Cropped around one cell · 250×250 px · bone marrow aspirate smear: 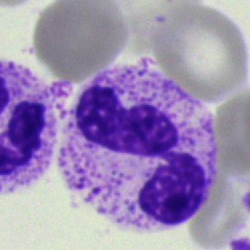
Morphological class = segmented neutrophil.